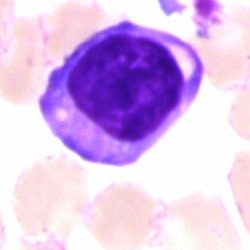 Bone marrow smear showing a lymphocyte.